Bone marrow smear:
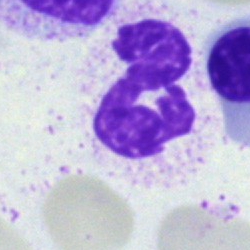 Cell at the center identified as a neutrophil (segmented).